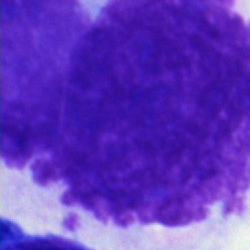

Single-cell crop from a bone marrow smear: artifact.